Bone marrow aspirate smear
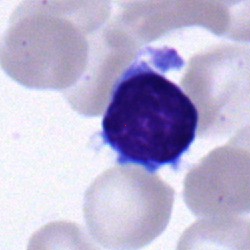

Impression → lymphocyte.